Bone marrow aspirate smear: 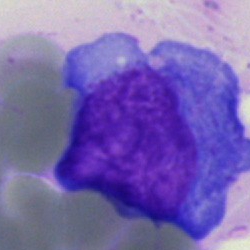Morphology — blast.